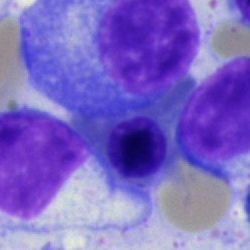
A plasma cell.